Bone marrow smear. May-Grünwald-Giemsa stain — 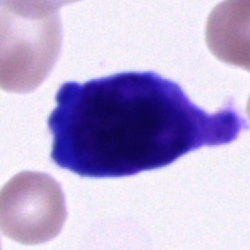

Morphology → unidentifiable cell.